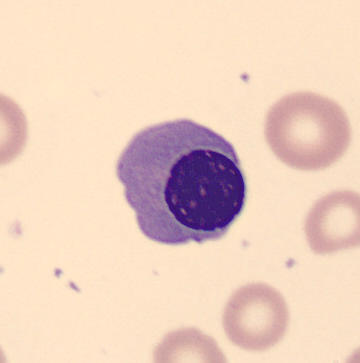 Cell = normoblast.